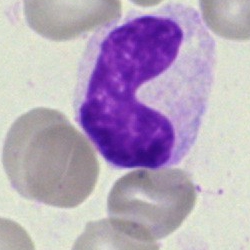
Single-cell crop from a bone marrow smear: band-form neutrophil.